MGG-stained; cell of interest centered in the field; bone marrow aspirate smear:
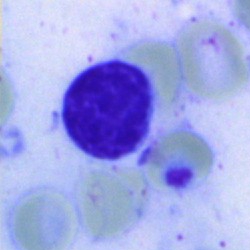
Cell type: lymphocyte.